Bone marrow smear · 250 by 250 pixels · brightfield microscopy, 40× oil immersion
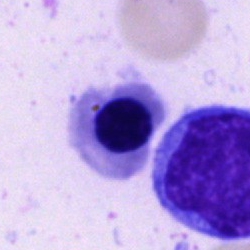 Specimen: bone marrow aspirate smear.
Classification: nucleated red cell.
Lineage: erythroid.